100× oil immersion · peripheral blood smear.
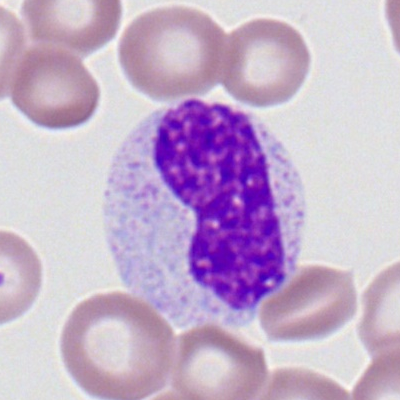 Specimen: peripheral blood smear.
Cell type: monocyte.